Bone marrow aspirate smear · single-cell crop — 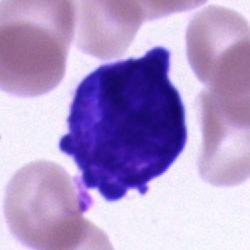 Cell = unidentifiable cell.